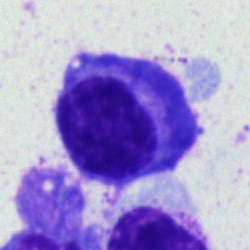 A plasma cell on a bone marrow smear.